Bone marrow smear; 250 by 250 pixels
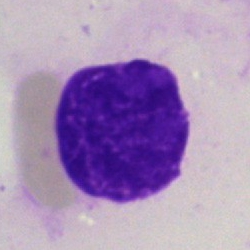
Q: What is shown here?
A: An artefact.